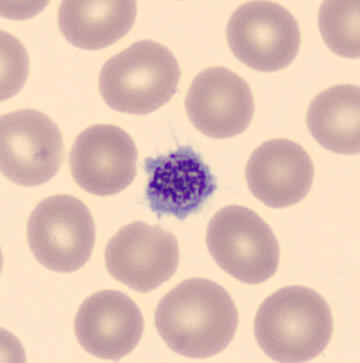Q: What is this?
A: Thrombocyte.
Image: Peripheral blood smear.